Peripheral blood smear: 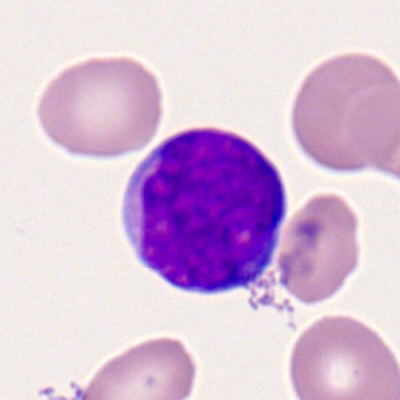
A myeloblast.